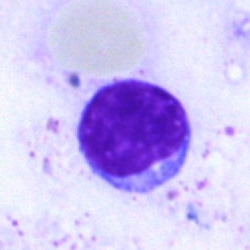Cell — lymphocyte.